Cell of interest centered in the field. Bone marrow aspirate smear.
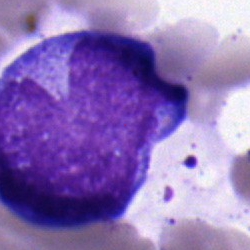
Cell — lymphocyte.